Bone marrow smear: 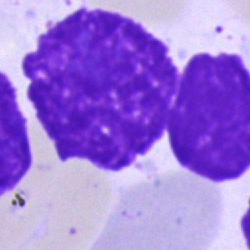
The cell shown is an artifact.